Brightfield, 40× oil-immersion objective. Bone marrow aspirate smear — 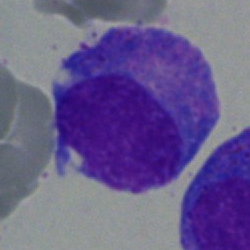

Morphology — blast.